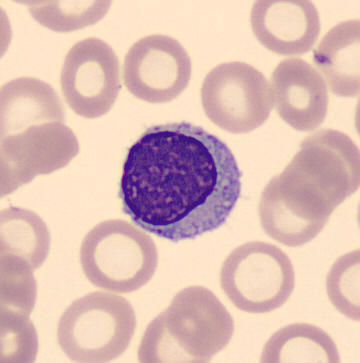

Q: What type of cell is this?
A: This is a lymphocyte.

Preparation: Peripheral blood smear; MGG stain.